Single-cell crop · bone marrow smear · 40× oil immersion.
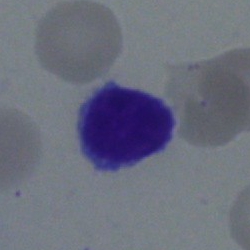Q: Which cell type is shown here?
A: This is a lymphocyte.